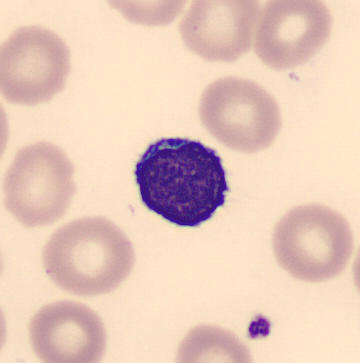
{"cell_type": "lymphocyte", "lineage": "lymphoid"}